May-Grünwald-Giemsa stain. Bone marrow aspirate smear. Field centered on one cell.
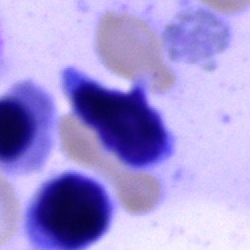 The cell shown is a lymphocyte.